Bone marrow smear: 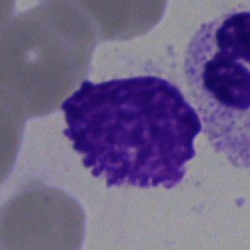

Q: What is shown here?
A: Artefact.